Bone marrow smear — 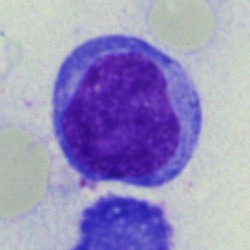Specimen: bone marrow aspirate smear.
Cell: blast cell.